Single-cell crop · bone marrow aspirate smear:
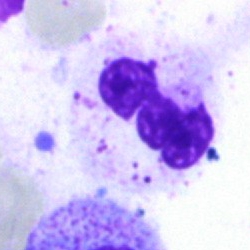 Classification: neutrophil (segmented).